Bone marrow smear
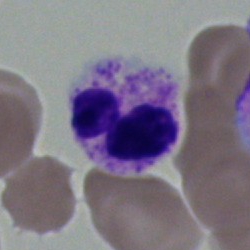
Segmented neutrophil.